40× objective, oil immersion; 250×250; bone marrow smear: 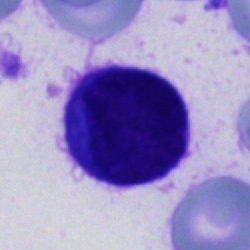

Specimen: bone marrow smear.
Classification: unidentifiable cell.